Bone marrow aspirate smear:
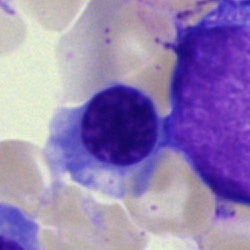

Specimen: bone marrow aspirate smear.
Cell: nucleated red blood cell.
Lineage: erythroid.